Bone marrow smear.
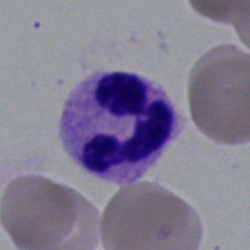Q: What is the morphological classification of this cell?
A: This is a polymorphonuclear neutrophil.